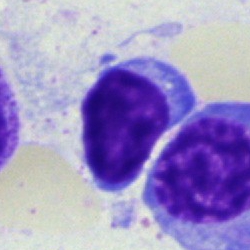
Cell: lymphocyte.